Romanowsky-type stain; peripheral blood smear
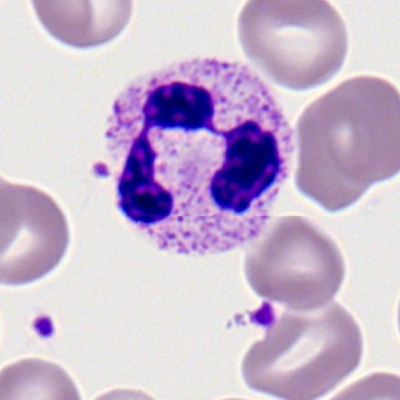
Specimen: peripheral blood smear.
Classification: neutrophil (segmented).